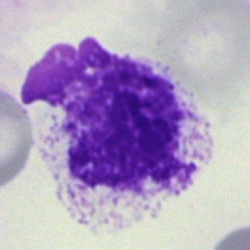

Bone marrow aspirate smear, cell at the center — artifact.